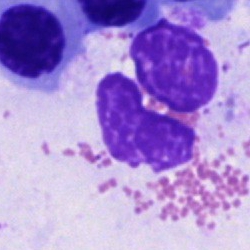

Cell — eosinophil.